Bone marrow aspirate smear.
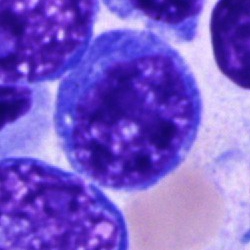A blast.